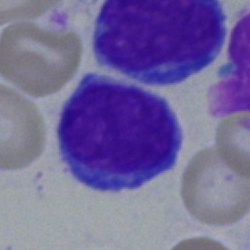

Classification = lymphocyte.